Bone marrow aspirate smear.
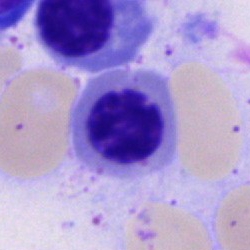Morphological class: normoblast.